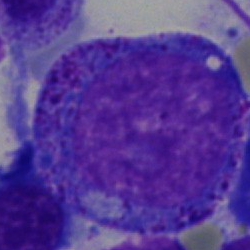

A progranulocyte.